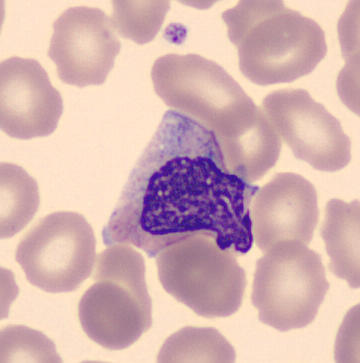

The morphological class is metamyelocyte.

Acquisition: CellaVision DM96 · peripheral blood smear · 360×363 px.